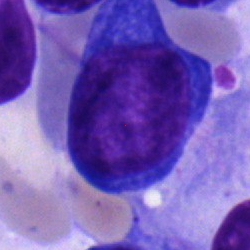

Cell — proerythroblast.